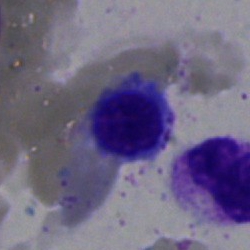 Cell type = normoblast.